Bone marrow smear · 40× objective, oil immersion
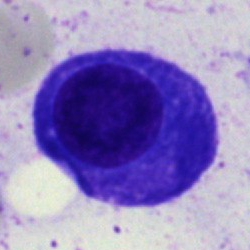
Specimen: bone marrow aspirate smear.
Cell type: plasma cell.
Lineage: lymphoid.